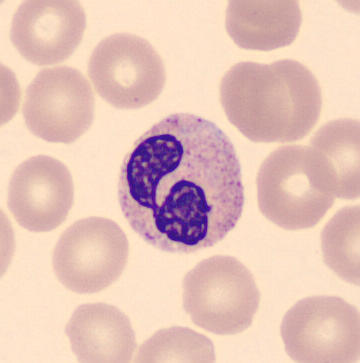The cell shown is a polymorphonuclear neutrophil.
Peripheral blood film; May Grünwald-Giemsa stain.